Bone marrow aspirate smear; brightfield microscopy, 40× oil immersion; 250×250 px
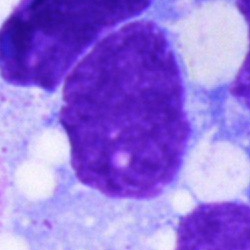Morphology consistent with a blast.